Bone marrow smear — 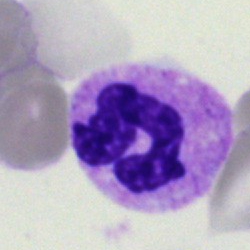

Impression — segmented neutrophil.